250×250 px · single-cell crop · bone marrow aspirate smear:
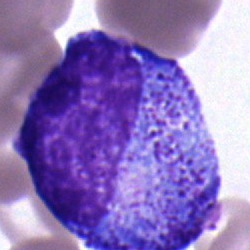
Showing a promyelocyte.